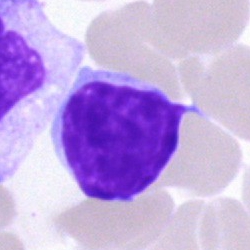
Single-cell crop from a bone marrow smear: artifact.